Bone marrow smear
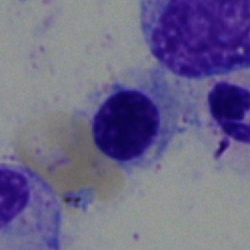Cell at the center identified as a normoblast.